Brightfield microscopy, 40× oil immersion · bone marrow aspirate smear · May-Grünwald-Giemsa/Pappenheim stain — 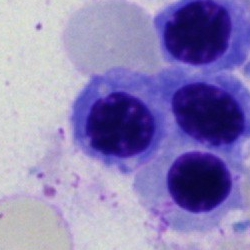 Morphological class: nucleated red cell.